Peripheral blood smear; Romanowsky stain; 100× oil immersion, 14.14 px/µm: 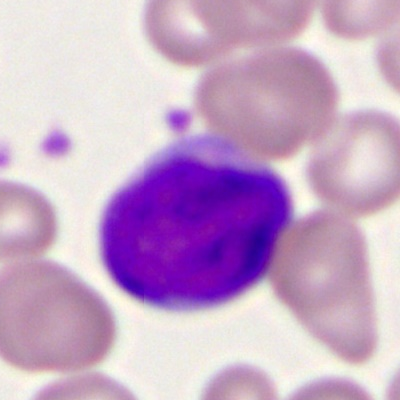Q: Identify the cell.
A: A myeloblast.